Bone marrow aspirate smear — 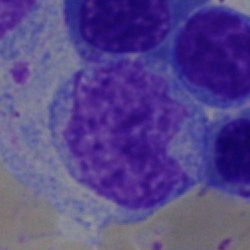
Q: What cell is this?
A: Blast.